Bone marrow smear.
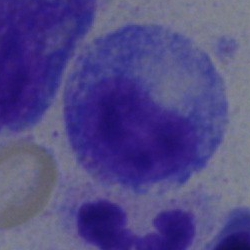
Cell: progranulocyte.